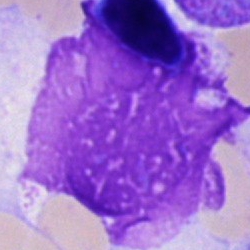
Specimen: bone marrow smear.
Morphological class: artifact.